40× oil immersion; bone marrow smear — 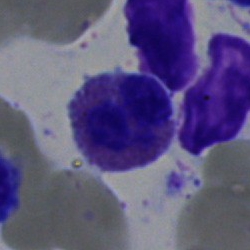
Classification = eosinophilic granulocyte.